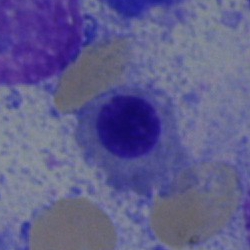
Bone marrow smear showing a nucleated red blood cell.